Bone marrow aspirate smear · May-Grünwald-Giemsa stain
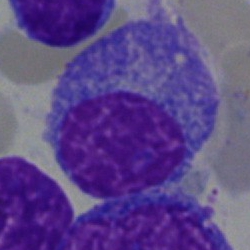
Specimen: bone marrow aspirate smear.
Cell type: plasma cell.